400 by 400 pixels · Romanowsky-type stain · peripheral blood film:
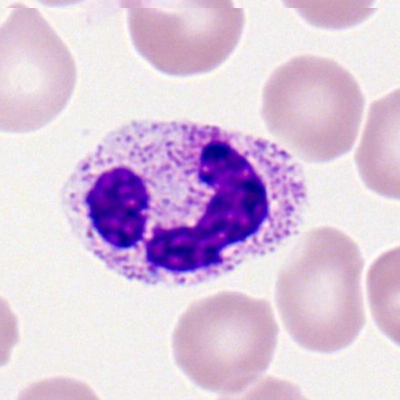 This is a polymorphonuclear neutrophil.